Peripheral blood film.
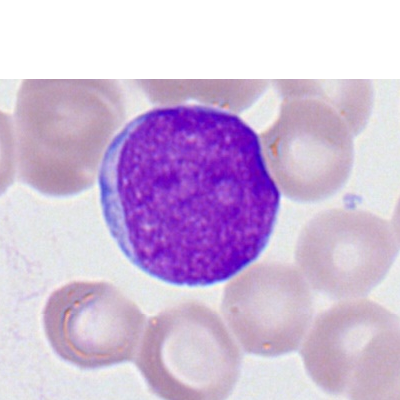 Specimen: peripheral blood film.
Cell: myeloid blast.